Bone marrow smear
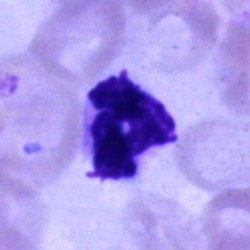

Cell = polymorphonuclear neutrophil.